Peripheral blood film:
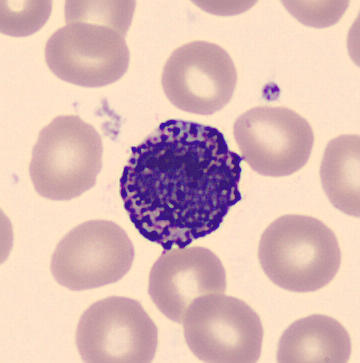
Cell — basophil.